Cell of interest centered in the field; bone marrow aspirate smear: 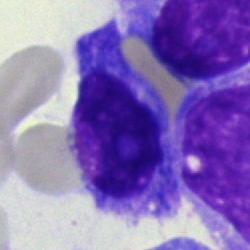This is a blast.